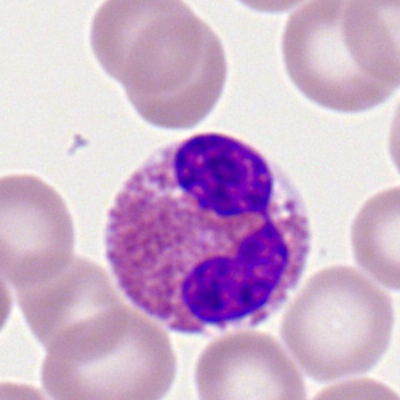Cell: eosinophilic granulocyte.